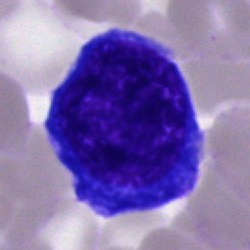 Q: What is the morphological classification of this cell?
A: A normoblast.